Peripheral blood smear. 360 by 363 pixels: 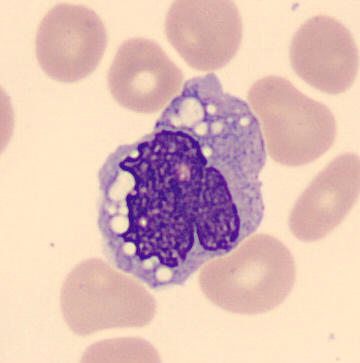Morphology — monocyte.